Bone marrow aspirate smear.
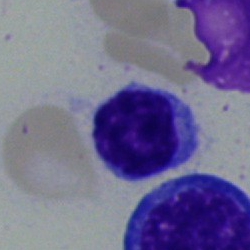 Impression — lymphocyte.